Bone marrow smear. 40× objective, oil immersion — 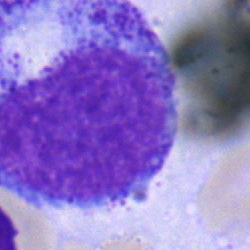Impression — progranulocyte.